Romanowsky stain · peripheral blood film.
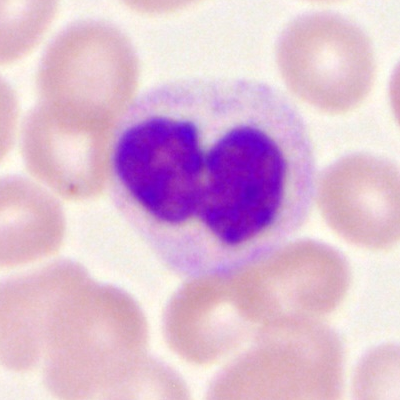

Polymorphonuclear neutrophil.